Bone marrow smear. Brightfield, 40× oil-immersion objective — 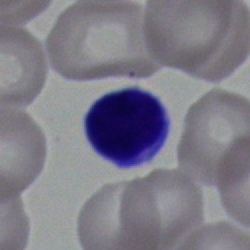 Morphological class: lymphocyte.